Brightfield microscopy, 40× oil immersion; bone marrow aspirate smear; single-cell crop: 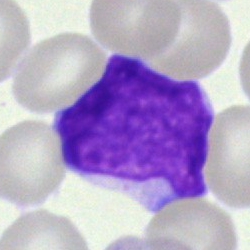
Blast cell.